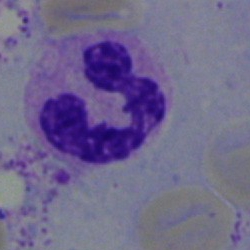 Morphology → polymorphonuclear neutrophil.